Imaged on a CellaVision DM96 analyser; peripheral blood film
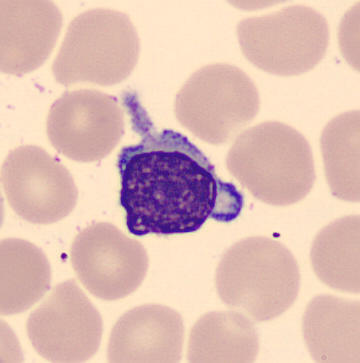

The cell shown is a lymphocyte.